Peripheral blood film. Romanowsky stain. M8 digital microscope (Precipoint), 100× oil immersion — 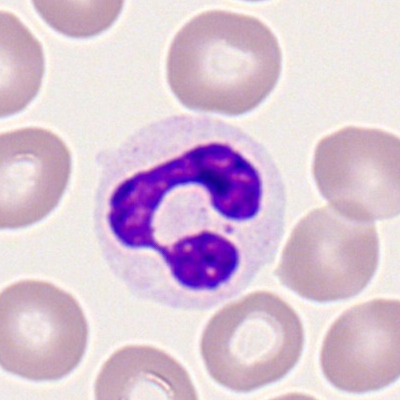
The cell shown is a segmented neutrophil.